Bone marrow aspirate smear · single-cell crop · 250×250 px — 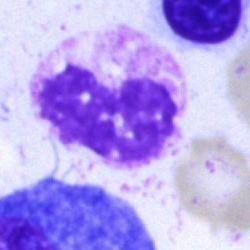 Q: Which cell type is shown here?
A: It is a segmented neutrophil.